250×250 px · bone marrow smear · brightfield microscopy, 40× oil immersion — 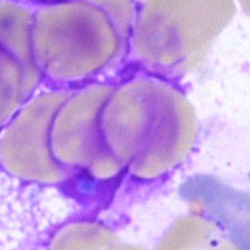

Specimen: bone marrow aspirate smear.
Cell: artefact.